400×400 px. Peripheral blood film. Single-cell crop — 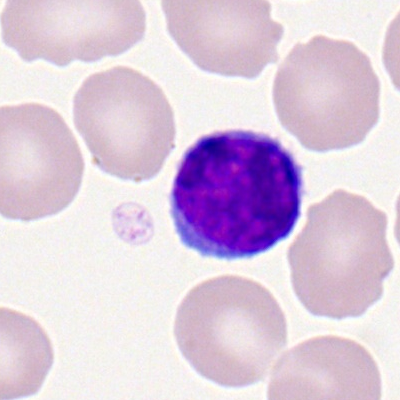
Cell — lymphocyte.